Bone marrow smear · May-Grünwald-Giemsa/Pappenheim stain
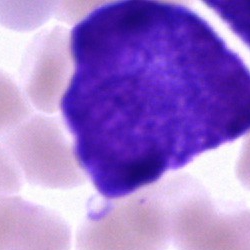 Cell type = blast.